Bone marrow smear; brightfield microscopy, 40× oil immersion
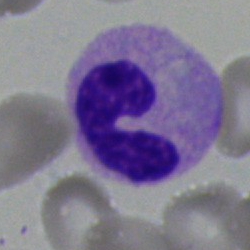The morphological class is segmented neutrophil.